40× oil immersion. Field centered on one cell. Bone marrow aspirate smear:
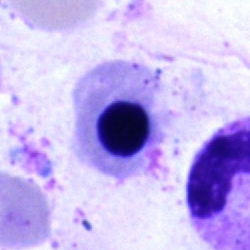

Specimen: bone marrow aspirate smear.
Cell: normoblast.